Bone marrow smear — 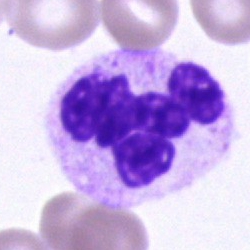
A polymorphonuclear neutrophil.